Bone marrow smear.
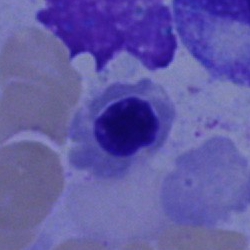

A nucleated red blood cell.